Bone marrow smear · 250 by 250 pixels
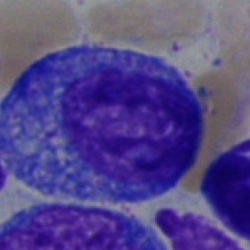
Specimen: bone marrow aspirate smear.
Cell: progranulocyte.